Single-cell crop · bone marrow smear
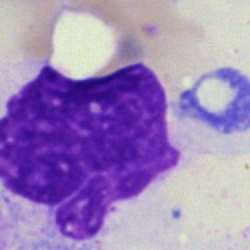

The cell shown is an artefact.